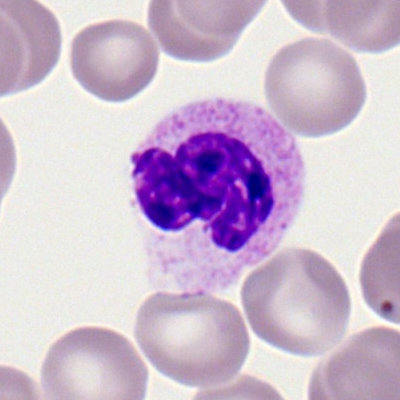

The cell type is polymorphonuclear neutrophil.